Bone marrow smear. Pappenheim-stained.
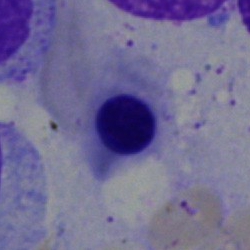 Morphology consistent with an erythroblast.